Bone marrow aspirate smear
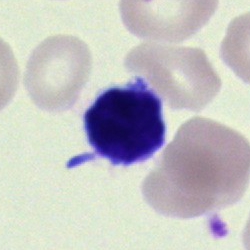

The cell type is lymphocyte.